Bone marrow aspirate smear — 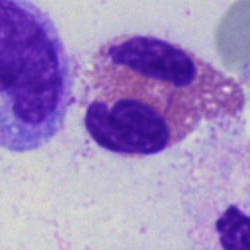
Morphology consistent with an eosinophilic granulocyte.